250×250; bone marrow aspirate smear: 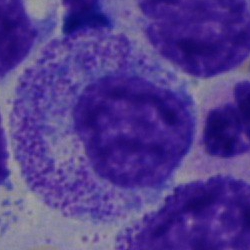Cell: promyelocyte.